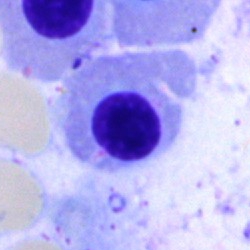 Specimen: bone marrow smear.
Morphological class: nucleated red blood cell.